40× oil immersion. Bone marrow aspirate smear. MGG-stained: 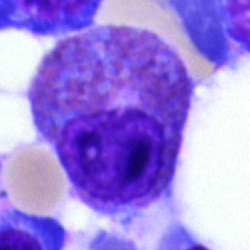
An eosinophil.